Bone marrow smear
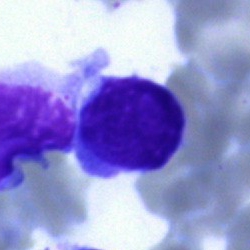

Classification: lymphocyte.